Bone marrow smear.
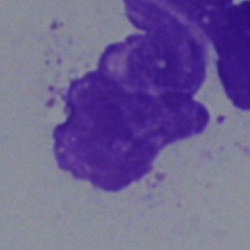

Showing an artefact.